Bone marrow smear · May-Grünwald-Giemsa stain.
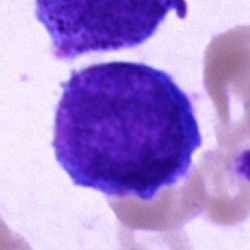 Impression → blast cell.